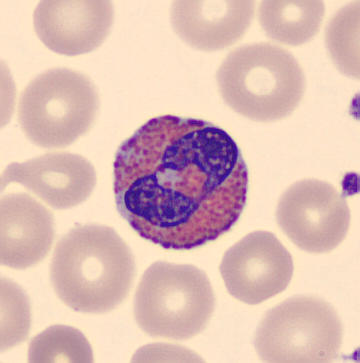

Classification: eosinophilic granulocyte.